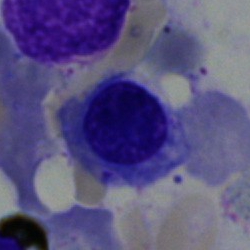
Nucleated red blood cell.